250 by 250 pixels. Bone marrow aspirate smear — 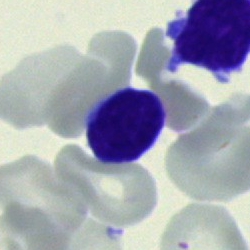
Morphology → lymphocyte.